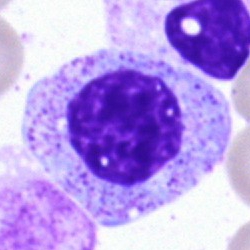A myelocyte.